Bone marrow aspirate smear
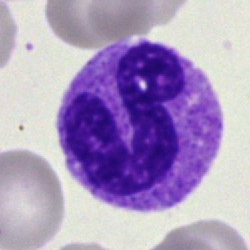

Morphology — segmented neutrophil.